Bone marrow smear.
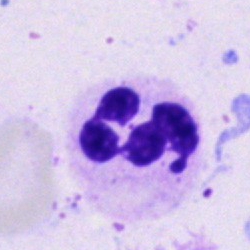The cell shown is a segmented neutrophil.